Peripheral blood smear; 360×363; single-cell crop.
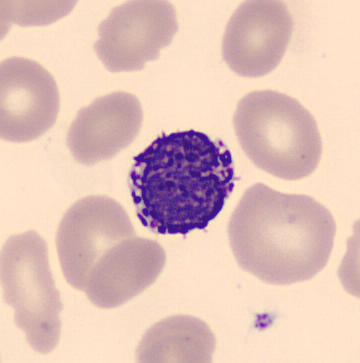

Cell at the center identified as a basophilic granulocyte.